Bone marrow smear. Cell of interest centered in the field — 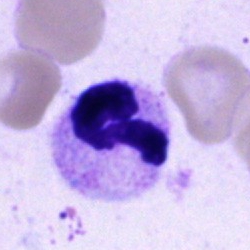The cell shown is a segmented neutrophil.